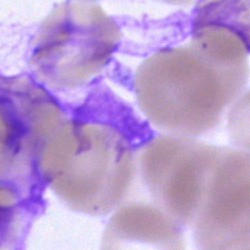Cell — artifact.